Peripheral blood film.
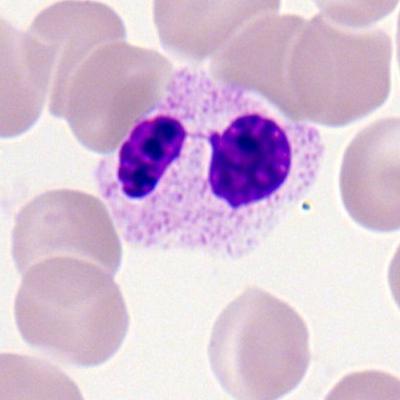 Classification — segmented neutrophil.